Bone marrow aspirate smear — 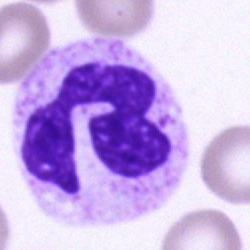

Specimen: bone marrow aspirate smear.
Cell: segmented neutrophil.